Bone marrow aspirate smear: 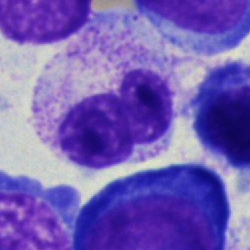Q: What is shown here?
A: It is a polymorphonuclear neutrophil.